Brightfield, 100× oil-immersion objective · peripheral blood film — 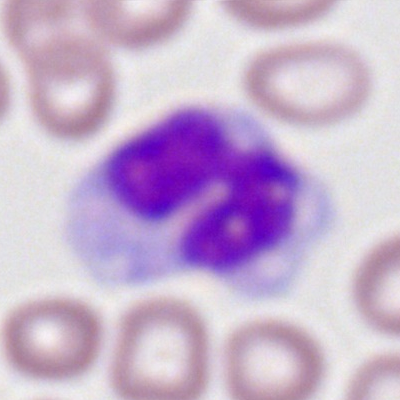 Q: Identify the cell.
A: Monocyte.